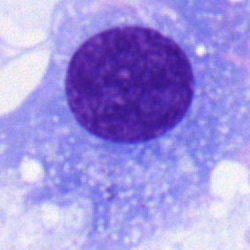Cell type — plasma cell.